Bone marrow aspirate smear · Pappenheim-stained · single-cell crop
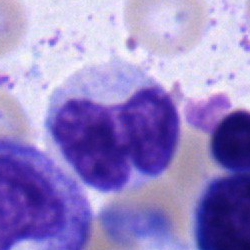
Morphology consistent with a band-form neutrophil.